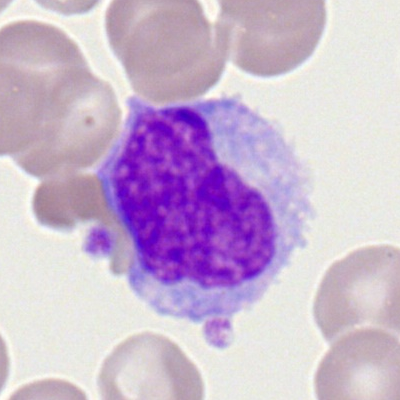

Q: What type of cell is this?
A: This is a monocyte.